Peripheral blood smear — 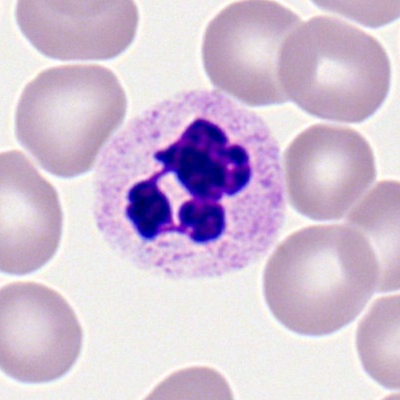
Specimen: peripheral blood smear.
Cell: polymorphonuclear neutrophil.
Lineage: myeloid.